40× oil immersion; bone marrow smear.
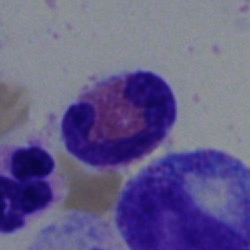Q: Which cell type is shown here?
A: An eosinophilic granulocyte.